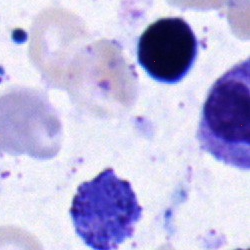
Bone marrow smear showing a stab cell.